Bone marrow aspirate smear
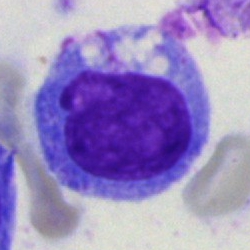 The cell is monocyte.